Bone marrow aspirate smear; cell of interest centered in the field: 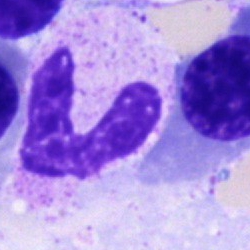

Q: What type of cell is this?
A: This is a band-form neutrophil.